40× oil immersion. Bone marrow aspirate smear.
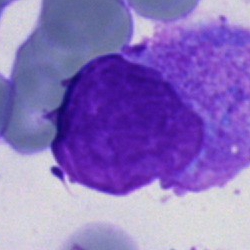
Morphology consistent with a blast.